Bone marrow smear: 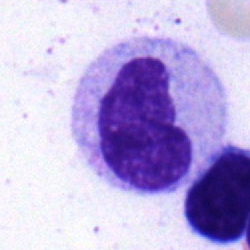 Showing a metamyelocyte.